250 by 250 pixels · field centered on one cell · bone marrow aspirate smear
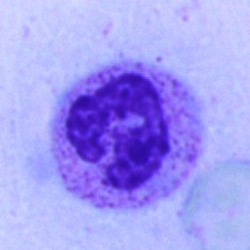 Impression → segmented neutrophil.